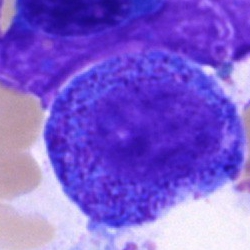
Cell: promyelocyte.